Bone marrow smear · 40× oil immersion:
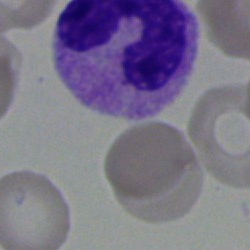 The cell shown is a band-form neutrophil.